Bone marrow aspirate smear: 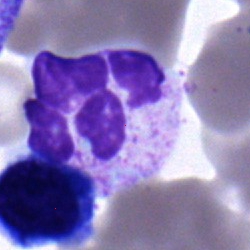 The cell is polymorphonuclear neutrophil.